Peripheral blood smear. 100× objective, oil immersion. Cell of interest centered in the field — 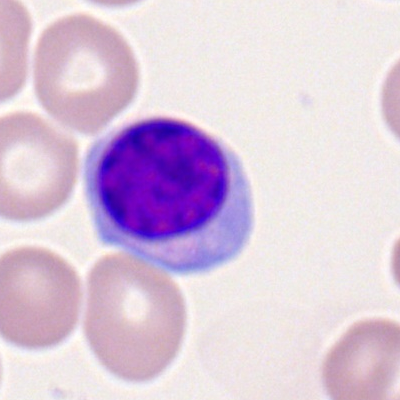The classification is typical lymphocyte.